Bone marrow smear — 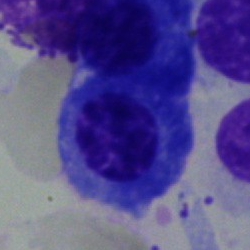 Cell type — plasmacyte.